250×250 · bone marrow aspirate smear.
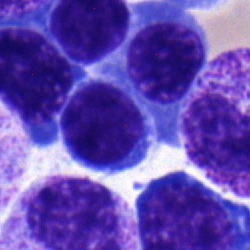
Nucleated red blood cell.